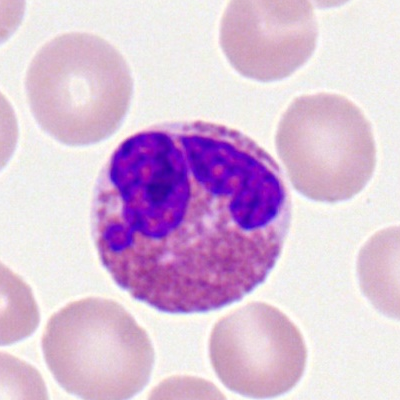 An eosinophilic granulocyte on a peripheral blood smear.